Bone marrow smear — 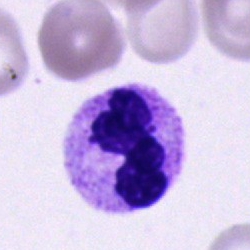Morphology consistent with a segmented neutrophil.